40× oil immersion · bone marrow aspirate smear · single-cell crop: 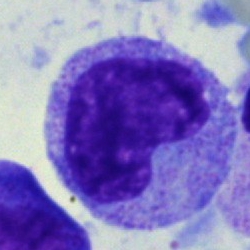Specimen: bone marrow smear.
Cell: metamyelocyte.